Bone marrow smear:
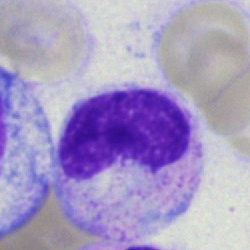
Cell type: band neutrophil.